Peripheral blood smear:
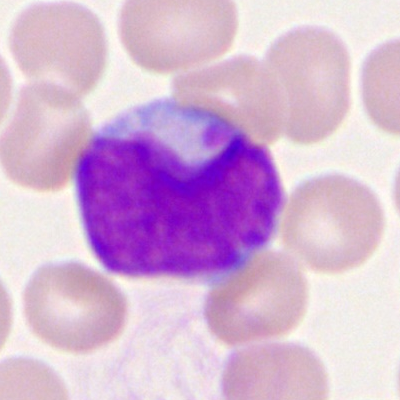 Morphology → myeloid blast.